Bone marrow aspirate smear — 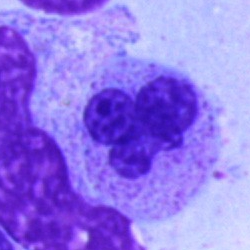

Morphology consistent with a neutrophil (segmented).